Bone marrow smear: 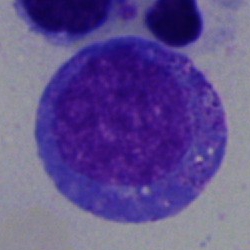

Impression — blast.